Bone marrow smear.
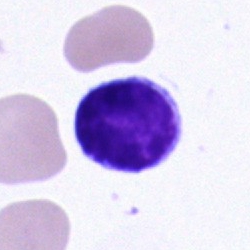
Q: What type of cell is this?
A: Lymphocyte.